Peripheral blood smear: 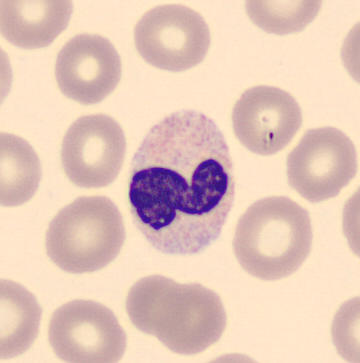Specimen: peripheral blood film.
Cell: band neutrophil.